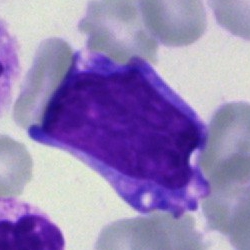Specimen: bone marrow smear.
Morphological class: blast.